Bone marrow smear:
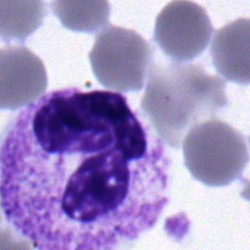

Cell at the center identified as a band neutrophil.